Cell of interest centered in the field · bone marrow aspirate smear
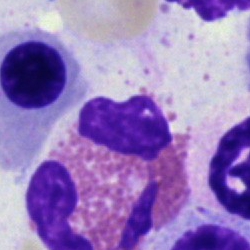

The cell shown is an eosinophil.